Bone marrow aspirate smear · 250×250 px: 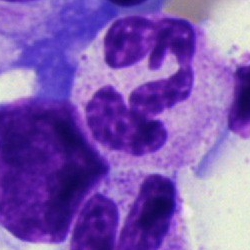
The cell type is neutrophil (segmented).